Bone marrow smear · brightfield microscopy, 40× oil immersion: 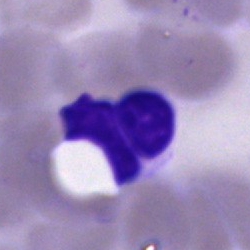

Specimen: bone marrow aspirate smear.
Cell type: artefact.